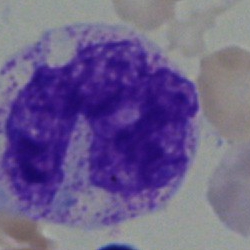 Cell type — segmented neutrophil.